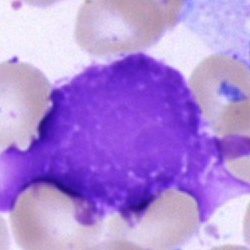 The cell shown is an artifact.